Field centered on one cell; 250 by 250 pixels; bone marrow aspirate smear.
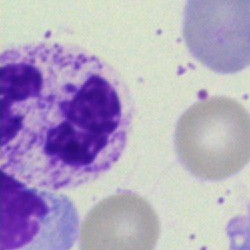

A neutrophil (segmented).